Bone marrow aspirate smear.
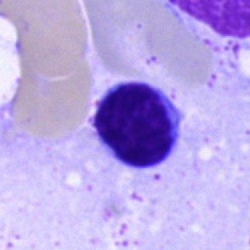Specimen: bone marrow smear.
Cell: lymphocyte.
Lineage: lymphoid.